Romanowsky stain. Peripheral blood smear. 100× oil immersion.
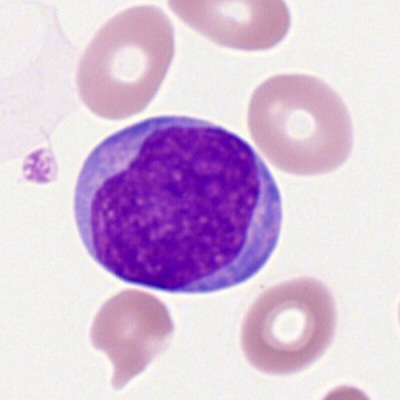Q: Identify the cell.
A: A myeloblast.